Bone marrow aspirate smear:
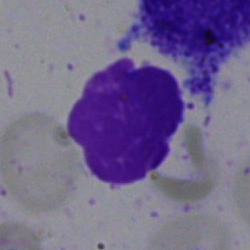

Cell: artefact.